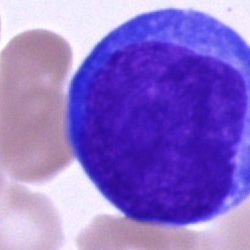

Blast.